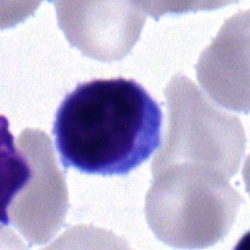 A lymphocyte on a bone marrow smear.